Brightfield microscopy, 40× oil immersion; field centered on one cell; bone marrow smear: 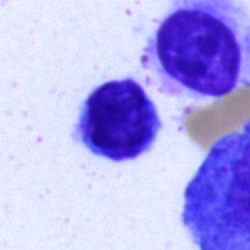

{"cell_type": "lymphocyte", "lineage": "lymphoid"}